Bone marrow aspirate smear. Cell of interest centered in the field:
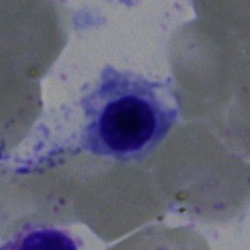

Impression → normoblast.